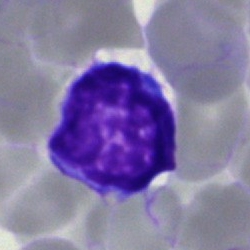
This is a lymphocyte.